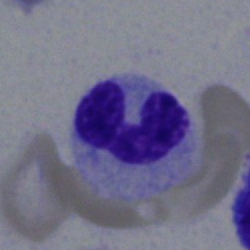

Morphology consistent with a stab cell.